Bone marrow aspirate smear
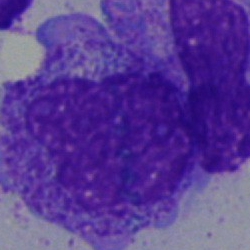 Impression — progranulocyte.